250×250; bone marrow aspirate smear:
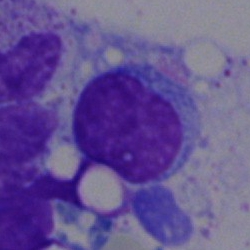
Specimen: bone marrow aspirate smear.
Cell type: lymphocyte.
Lineage: lymphoid.